Bone marrow aspirate smear.
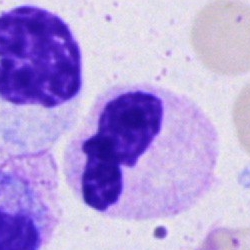Q: Which cell type is shown here?
A: It is a segmented neutrophil.